May-Grünwald-Giemsa/Pappenheim stain; bone marrow smear:
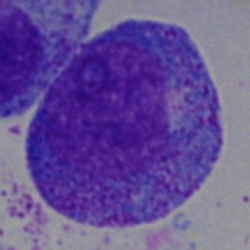The cell is progranulocyte.